Peripheral blood smear
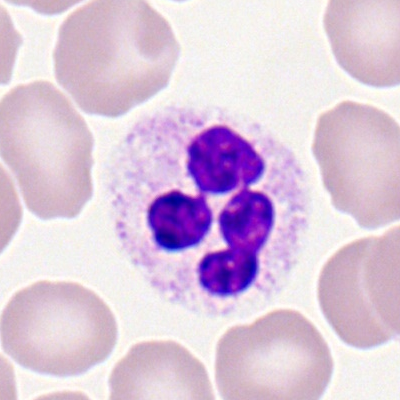 Specimen: peripheral blood film.
Cell: polymorphonuclear neutrophil.
Lineage: myeloid.